250×250 px; single-cell crop; bone marrow aspirate smear.
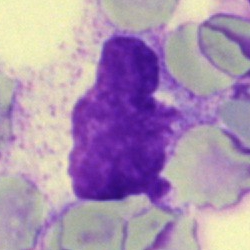
Q: What is shown here?
A: This is an artifact.